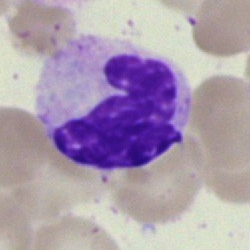
Q: Which cell type is shown here?
A: This is a polymorphonuclear neutrophil.